Bone marrow aspirate smear:
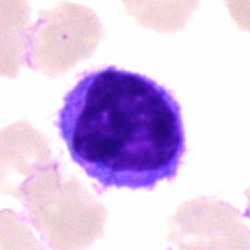

The morphological class is lymphocyte.